Bone marrow aspirate smear
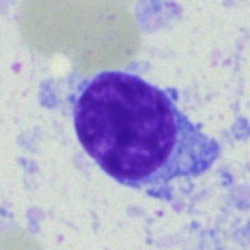 Q: What is the morphological classification of this cell?
A: It is a lymphocyte.